May-Grünwald-Giemsa stain; bone marrow aspirate smear
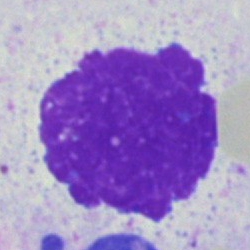
Q: What is shown here?
A: An artefact.